Bone marrow aspirate smear. Image size 250×250. Cropped around one cell:
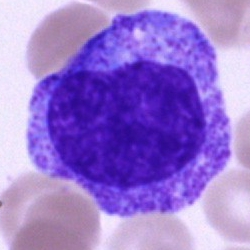Morphology → progranulocyte.